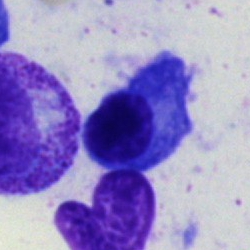Morphological class — plasmacyte.